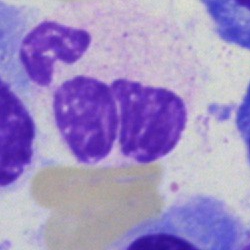The cell shown is a segmented neutrophil.